Cropped around one cell. Bone marrow aspirate smear — 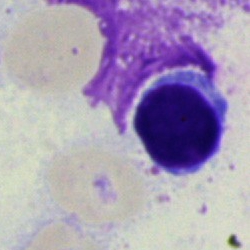

Cell type — lymphocyte.